Bone marrow aspirate smear
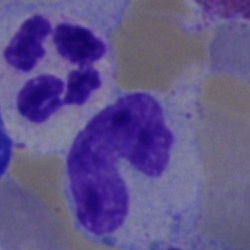

Morphological class: band-form neutrophil.